Bone marrow aspirate smear; 40× objective, oil immersion:
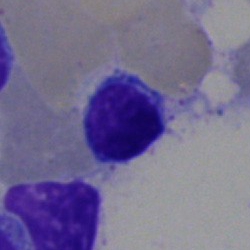 The morphological class is lymphocyte.